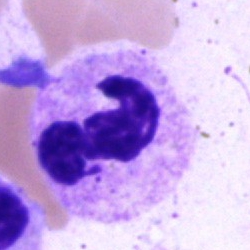 Q: Which cell type is shown here?
A: This is a neutrophil (segmented).